Bone marrow smear:
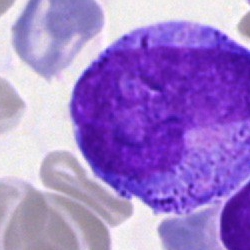 {"cell_type": "promyelocyte", "lineage": "myeloid"}